MGG-stained; 40× objective, oil immersion; bone marrow aspirate smear: 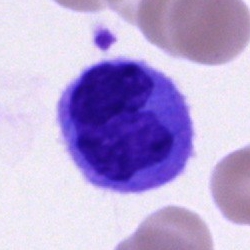
Classification: monocyte.